Bone marrow aspirate smear.
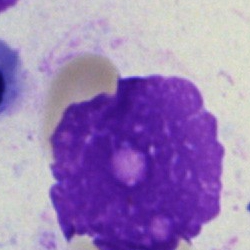

Specimen: bone marrow aspirate smear.
Cell type: artifact.